Bone marrow aspirate smear — 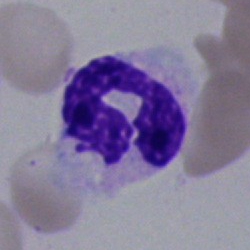 Morphology — neutrophil (segmented).